Bone marrow smear. Cell of interest centered in the field.
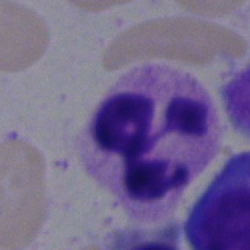The classification is polymorphonuclear neutrophil.